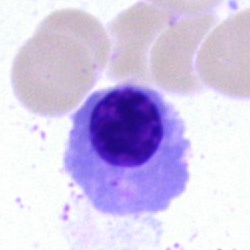
Cell type = erythroblast.